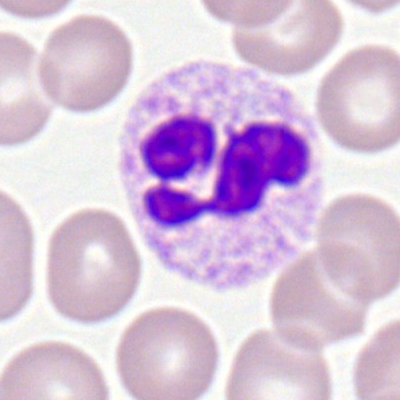 Neutrophil (segmented).